40× oil immersion; single-cell crop; bone marrow aspirate smear.
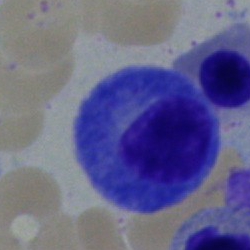

Morphological class: plasma cell.